Bone marrow smear. Field centered on one cell. May-Grünwald-Giemsa/Pappenheim stain
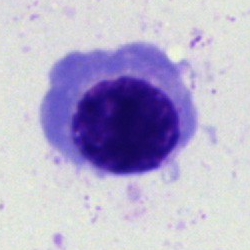 Q: Which cell type is shown here?
A: Nucleated red cell.